May-Grünwald-Giemsa/Pappenheim stain. Bone marrow smear. Single-cell crop:
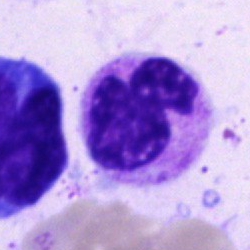 Impression → polymorphonuclear neutrophil.